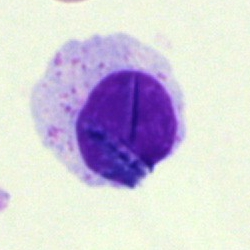 Specimen: bone marrow aspirate smear.
Cell: artifact.